Bone marrow smear: 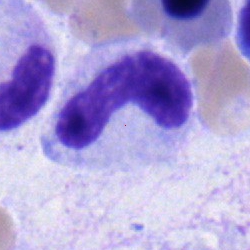A band-form neutrophil.